May-Grünwald-Giemsa stain. Bone marrow smear. Cropped around one cell — 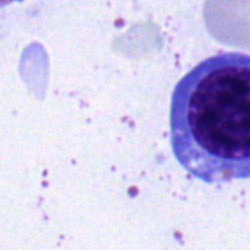

Morphological class: nucleated red blood cell.